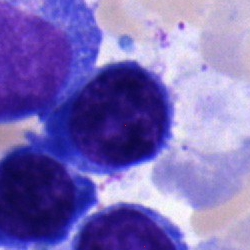Impression → erythroblast.